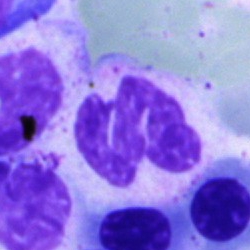 Bone marrow aspirate smear, cell at the center — neutrophil (segmented).